Bone marrow smear: 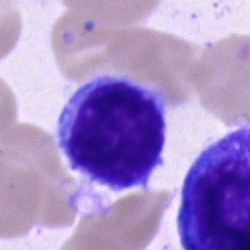Cell type = lymphocyte.